250 by 250 pixels. Bone marrow aspirate smear:
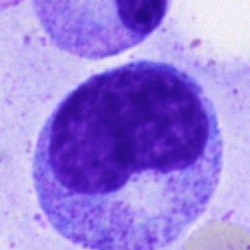Classification = promyelocyte.